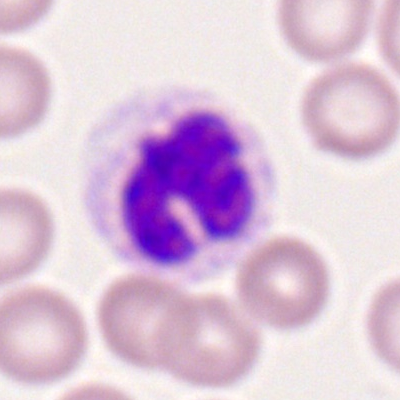 The morphological class is polymorphonuclear neutrophil.